Bone marrow aspirate smear: 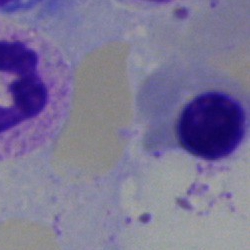Morphology consistent with a nucleated red cell.